Bone marrow smear:
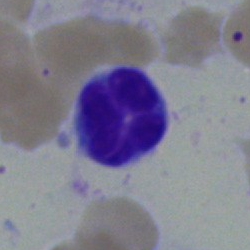Classification — lymphocyte.